M8 digital microscope (Precipoint), 100× oil immersion · peripheral blood film · 400 by 400 pixels: 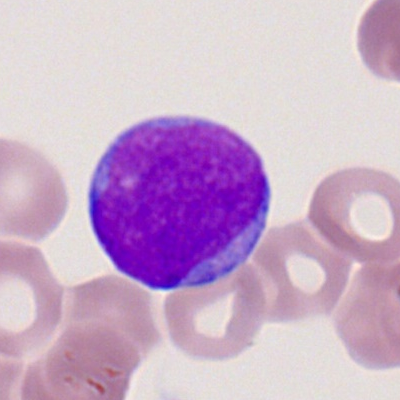A myeloid blast.